Bone marrow aspirate smear:
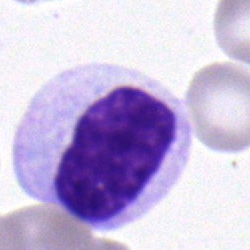

A myelocyte.